Bone marrow smear:
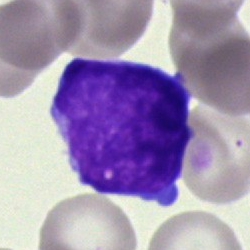Specimen: bone marrow smear.
Morphological class: blast cell.